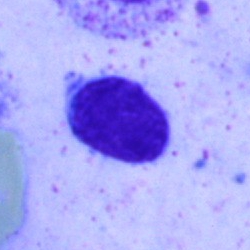
Morphological class = artifact.